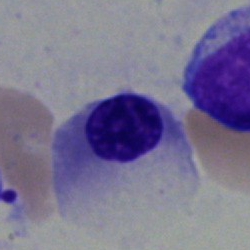

{"cell_type": "normoblast", "lineage": "erythroid"}